Pappenheim-stained · bone marrow aspirate smear: 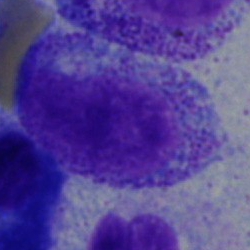

Impression → myelocyte.